Peripheral blood smear. Cropped around one cell. 360 by 363 pixels:
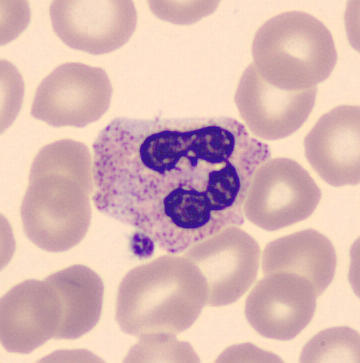

Specimen: peripheral blood film.
Classification: neutrophil (segmented).
Lineage: myeloid.